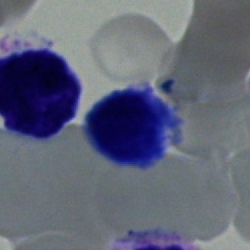Cell type = lymphocyte.